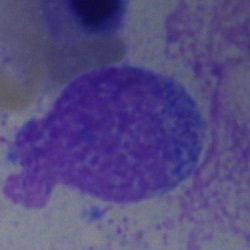 Showing an artefact.